Bone marrow aspirate smear; field centered on one cell; image size 250×250.
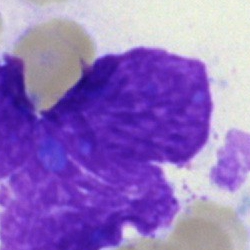 The cell shown is an artifact.